Cell of interest centered in the field. May-Grünwald-Giemsa/Pappenheim stain. Bone marrow aspirate smear.
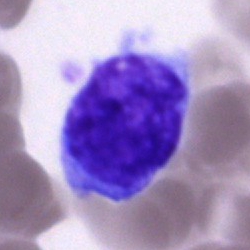
Morphology — monocyte.